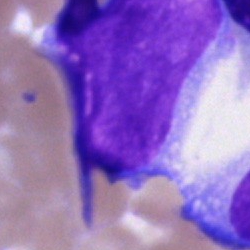Q: Which cell type is shown here?
A: It is a blast cell.